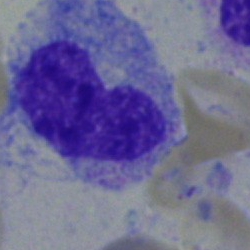 Q: What is shown here?
A: Metamyelocyte.